Bone marrow aspirate smear
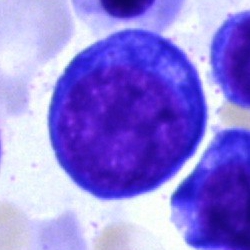 Cell at the center identified as a normoblast.